Bone marrow smear. May-Grünwald-Giemsa stain. Cell of interest centered in the field
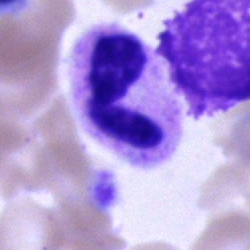
Showing a neutrophil (segmented).